Bone marrow smear · Pappenheim-stained
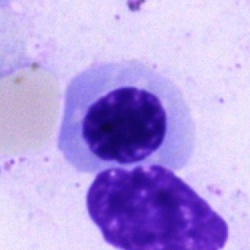Cell at the center identified as an erythroblast.